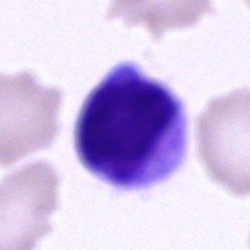Q: What cell is this?
A: It is an unidentifiable cell.